Bone marrow smear. Cropped around one cell:
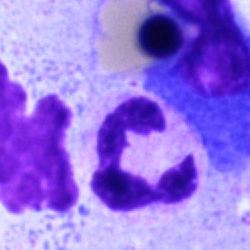

Specimen: bone marrow aspirate smear.
Cell: segmented neutrophil.